Bone marrow aspirate smear: 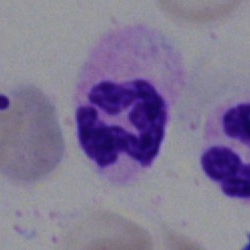Specimen: bone marrow aspirate smear.
Classification: polymorphonuclear neutrophil.